Bone marrow aspirate smear: 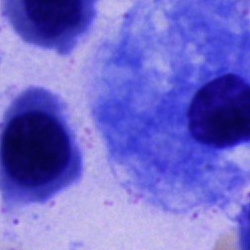This is a plasmacyte.